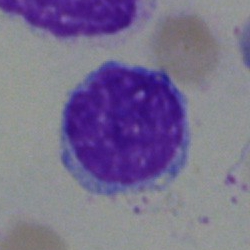 Bone marrow smear showing a lymphocyte.